250×250 px; bone marrow smear — 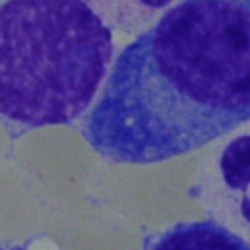
Cell — plasmacyte.